Bone marrow aspirate smear — 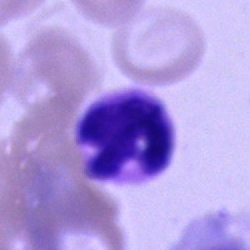
{"cell_type": "polymorphonuclear neutrophil"}